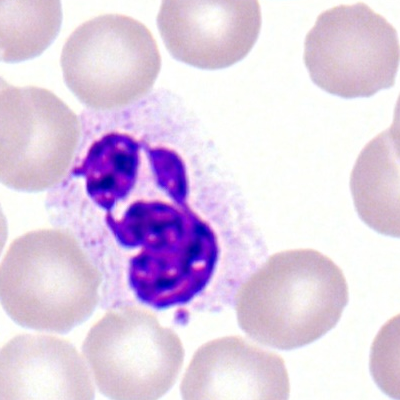A polymorphonuclear neutrophil.